Single-cell crop · bone marrow smear:
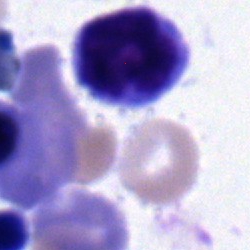 Q: What type of cell is this?
A: It is a monocyte.